Bone marrow aspirate smear · 250×250 px
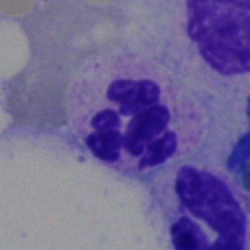 A segmented neutrophil.